Peripheral blood film.
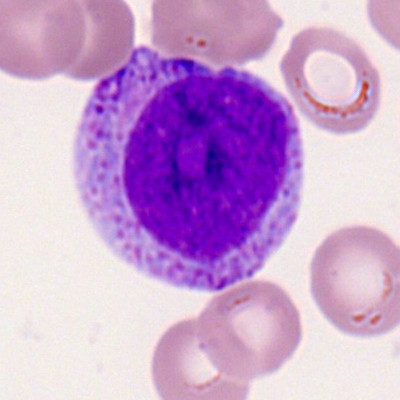

Q: What type of cell is this?
A: A progranulocyte.